Bone marrow smear.
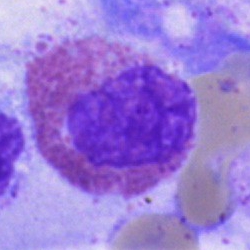 Q: Identify the cell.
A: An eosinophilic granulocyte.